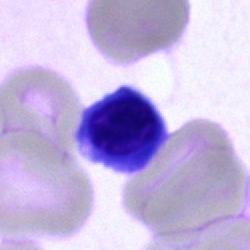

Specimen: bone marrow smear.
Morphological class: lymphocyte.
Lineage: lymphoid.